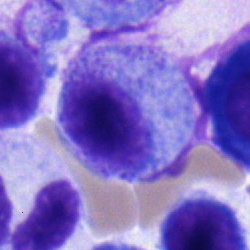Morphology — myelocyte.